Bone marrow aspirate smear
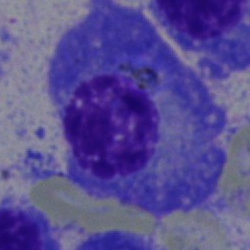

Q: Which cell type is shown here?
A: Plasmacyte.